Bone marrow smear. Cell of interest centered in the field
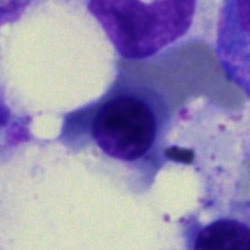 An erythroblast.